Bone marrow aspirate smear. 250×250 px. 40× objective, oil immersion — 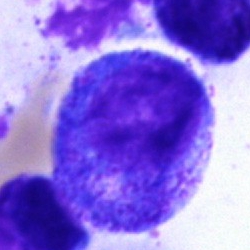 Specimen: bone marrow aspirate smear.
Cell type: progranulocyte.